Peripheral blood smear. Romanowsky-type stain. 100× oil immersion, 14.14 px/µm: 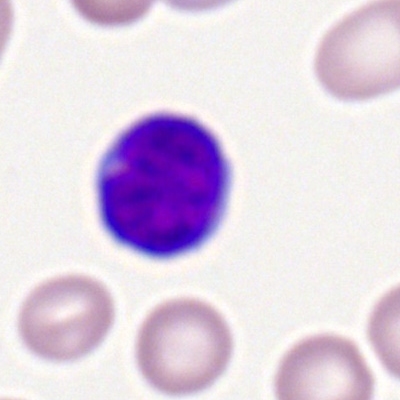
Q: Identify the cell.
A: Lymphocyte.